Field centered on one cell. Bone marrow smear
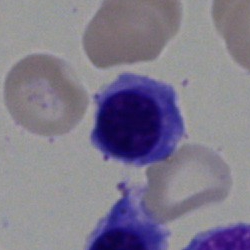Impression → nucleated red blood cell.